Bone marrow smear.
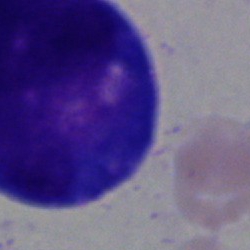Blast.